Cropped around one cell · 250 by 250 pixels · bone marrow smear: 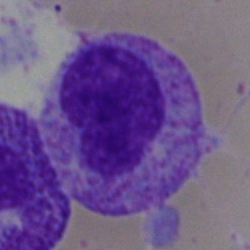 Cell at the center identified as a metamyelocyte.